Bone marrow aspirate smear; field centered on one cell: 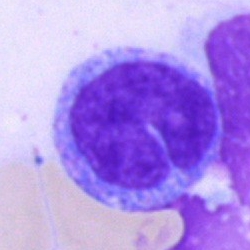The morphological class is monocyte.